40× objective, oil immersion · cell of interest centered in the field · bone marrow aspirate smear:
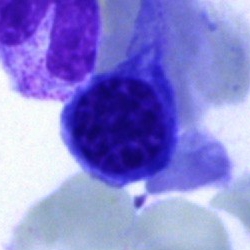

Nucleated red cell.